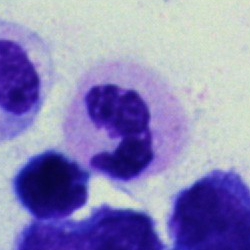

Morphology consistent with a segmented neutrophil.